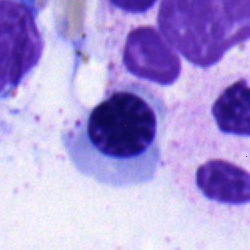
The cell is nucleated red cell.